Peripheral blood smear:
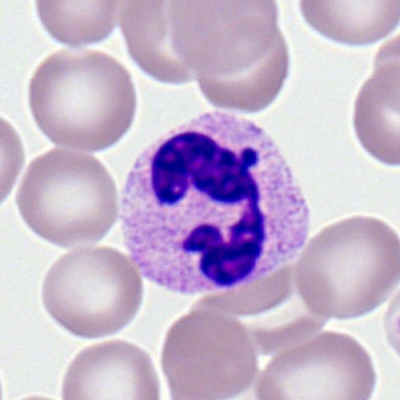 A polymorphonuclear neutrophil.